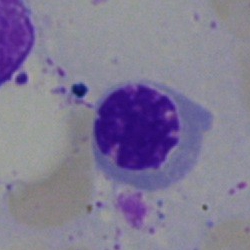
Specimen: bone marrow aspirate smear.
Classification: nucleated red blood cell.
Lineage: erythroid.